Peripheral blood smear:
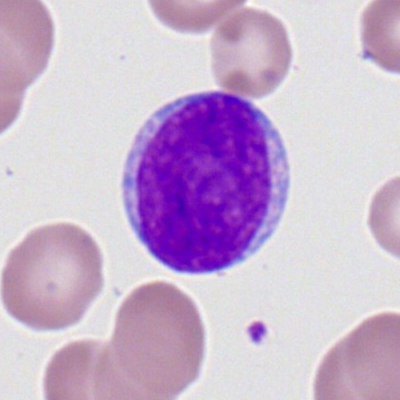
A myeloid blast.